Cell of interest centered in the field; bone marrow aspirate smear
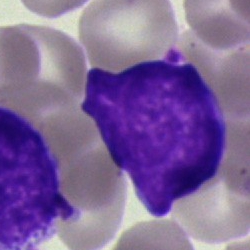

The cell is artifact.